Bone marrow aspirate smear: 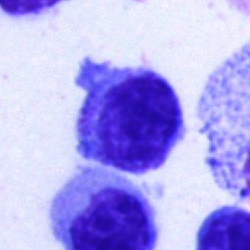 Showing a lymphocyte.